Bone marrow smear:
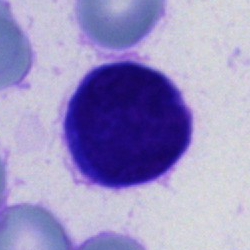Showing an unidentifiable cell.